Cell of interest centered in the field · bone marrow smear · image size 250×250.
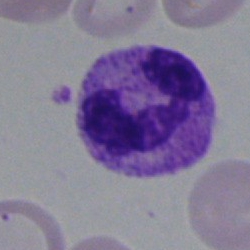Morphology → polymorphonuclear neutrophil.